Bone marrow smear: 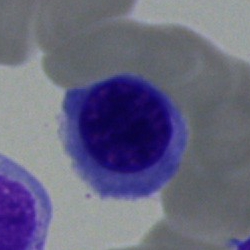 This is a nucleated red blood cell.